Bone marrow aspirate smear: 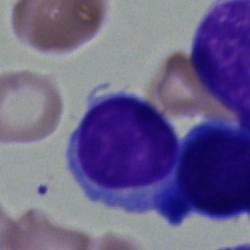
Q: What is the morphological classification of this cell?
A: A lymphocyte.